Bone marrow aspirate smear
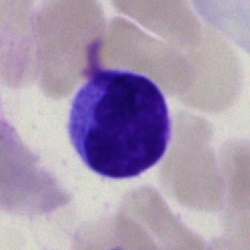

This is a lymphocyte.